Field centered on one cell · 40× oil immersion · bone marrow aspirate smear — 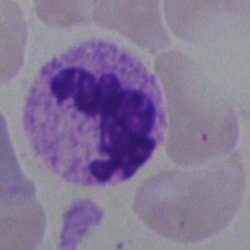

Cell type = segmented neutrophil.